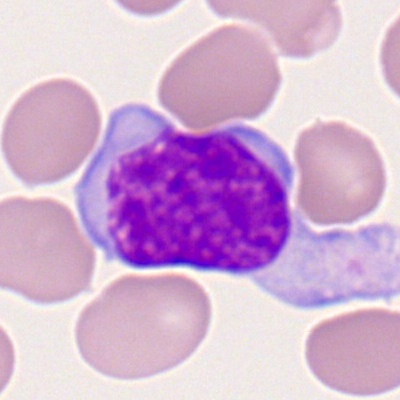

Cell type = lymphocyte.